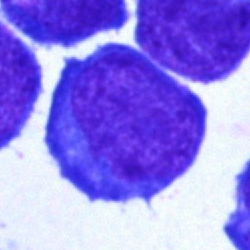This is a blast cell.